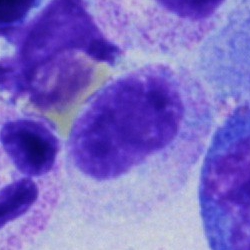The cell shown is a metamyelocyte.